Bone marrow aspirate smear.
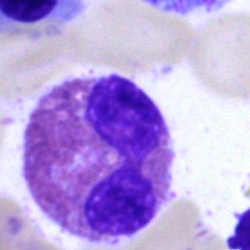
Morphological class: eosinophil.